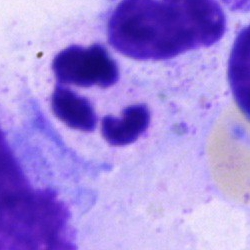Morphology — polymorphonuclear neutrophil.